Single-cell crop; bone marrow aspirate smear; brightfield, 40× oil-immersion objective.
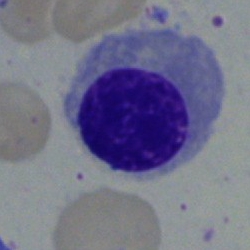
The cell type is nucleated red cell.